Bone marrow aspirate smear — 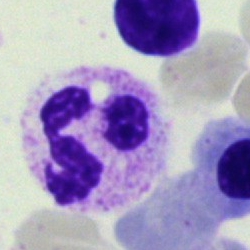The cell shown is a polymorphonuclear neutrophil.